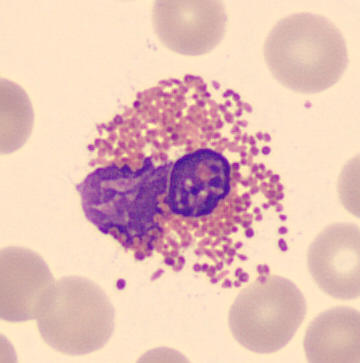 Peripheral blood smear showing an eosinophilic granulocyte.